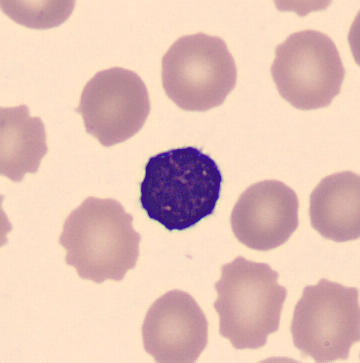
Specimen: peripheral blood smear.
Cell: lymphocyte.
Lineage: lymphoid.